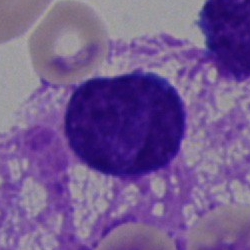

Artefact.